Peripheral blood smear: 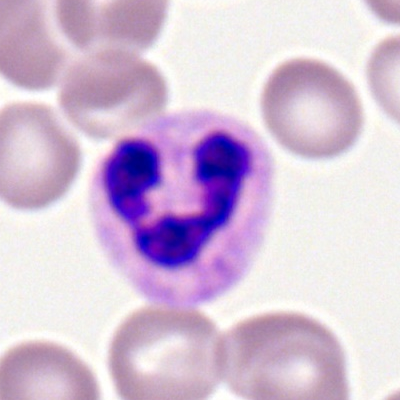 {"cell_type": "polymorphonuclear neutrophil"}